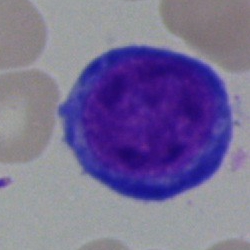Morphology consistent with a pronormoblast.